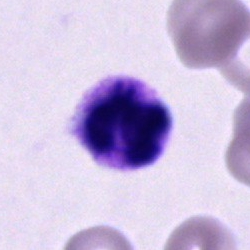
A segmented neutrophil.